Cell of interest centered in the field · bone marrow aspirate smear.
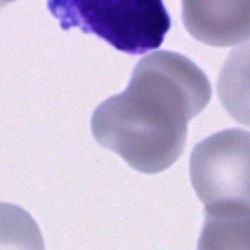 The classification is unidentifiable cell.